Bone marrow aspirate smear · brightfield microscopy, 40× oil immersion — 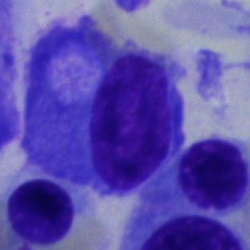

Impression — plasma cell.